Bone marrow aspirate smear:
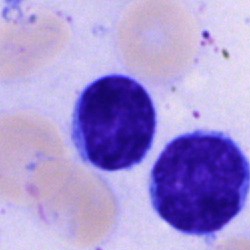
This is a lymphocyte.